Bone marrow smear
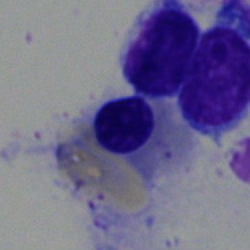

Morphological class: erythroblast.